Peripheral blood film. Cell of interest centered in the field.
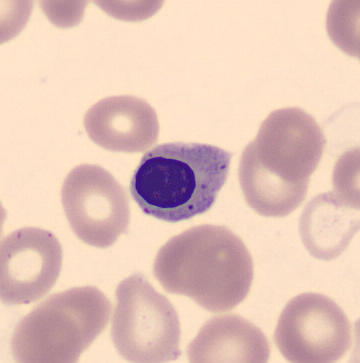
Morphology consistent with a nucleated red blood cell.